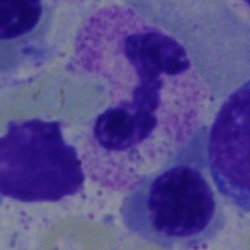 Bone marrow smear showing a polymorphonuclear neutrophil.